Pappenheim-stained · cell of interest centered in the field · bone marrow aspirate smear.
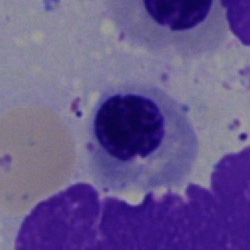
Showing an erythroblast.